Cell of interest centered in the field; May-Grünwald-Giemsa/Pappenheim stain; bone marrow aspirate smear.
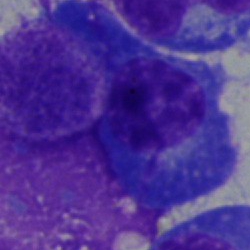
Impression → plasma cell.